Bone marrow smear · cropped around one cell · Pappenheim-stained
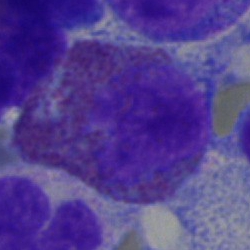Showing an eosinophil.